Bone marrow aspirate smear
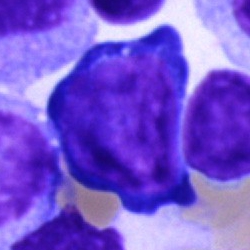

Q: Identify the cell.
A: A pronormoblast.